250×250. Brightfield, 40× oil-immersion objective. Bone marrow smear — 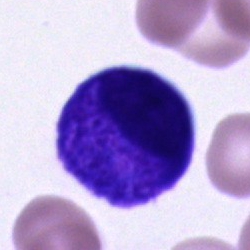

This is an unidentifiable cell.